Bone marrow smear; May-Grünwald-Giemsa/Pappenheim stain
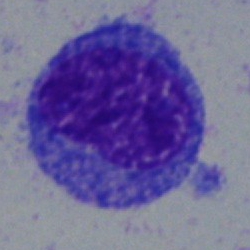Morphology consistent with a blast.